250×250 · bone marrow aspirate smear · 40× oil immersion — 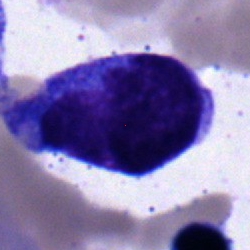Q: What type of cell is this?
A: A monocyte.